Peripheral blood smear.
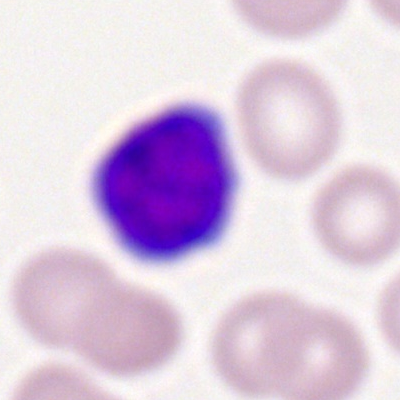

Typical lymphocyte.